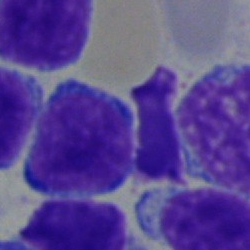
Bone marrow aspirate smear, cell at the center — lymphocyte.